Bone marrow smear · 40× oil immersion: 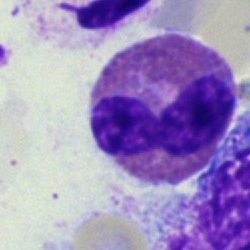 {"cell_type": "eosinophilic granulocyte"}